Bone marrow smear
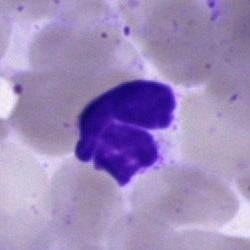 Specimen: bone marrow smear.
Classification: artefact.